Image size 250×250. Bone marrow aspirate smear: 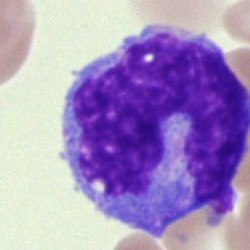Classification: monocyte.